Bone marrow aspirate smear. 40× oil immersion:
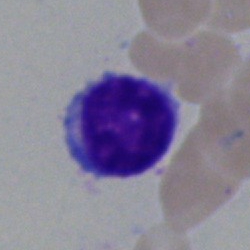 Specimen: bone marrow aspirate smear.
Morphological class: lymphocyte.